Bone marrow aspirate smear.
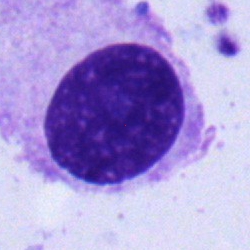 Q: What type of cell is this?
A: A plasma cell.